Single-cell crop. Bone marrow aspirate smear — 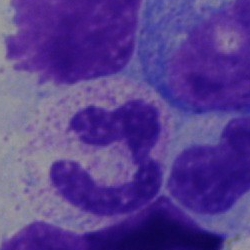 A polymorphonuclear neutrophil.